Peripheral blood smear: 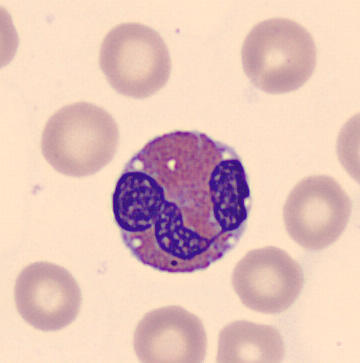 Q: What type of cell is this?
A: An eosinophilic granulocyte.